Bone marrow aspirate smear:
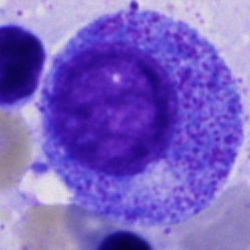

Q: What cell is this?
A: Progranulocyte.